Bone marrow smear. Image size 250×250:
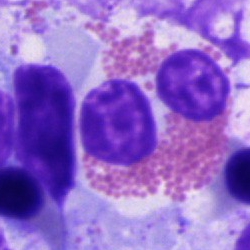
Morphology — eosinophilic granulocyte.